Cropped around one cell. Bone marrow smear. May-Grünwald-Giemsa/Pappenheim stain:
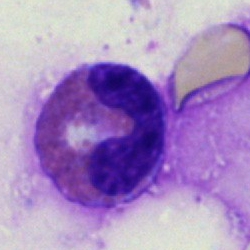
An eosinophilic granulocyte.